Bone marrow aspirate smear — 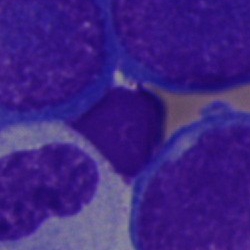
Artefact.